Bone marrow smear. Cropped around one cell:
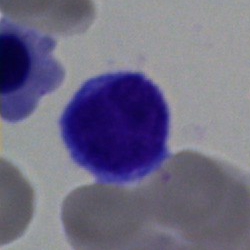

Cell = lymphocyte.